Bone marrow smear: 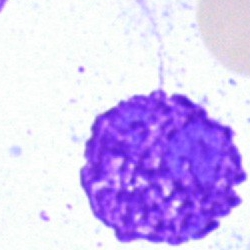 Q: What is shown here?
A: It is an artefact.